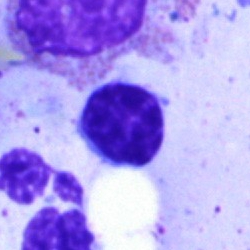

{"cell_type": "lymphocyte", "lineage": "lymphoid"}